Bone marrow aspirate smear: 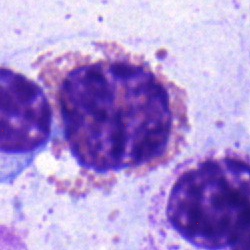Morphological class = eosinophilic granulocyte.